May-Grünwald-Giemsa stain; bone marrow smear: 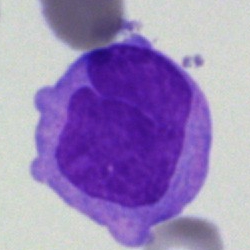 Classification — blast.